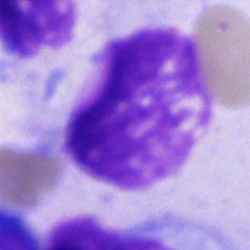

Classification — artefact.